Romanowsky-type stain. Peripheral blood film — 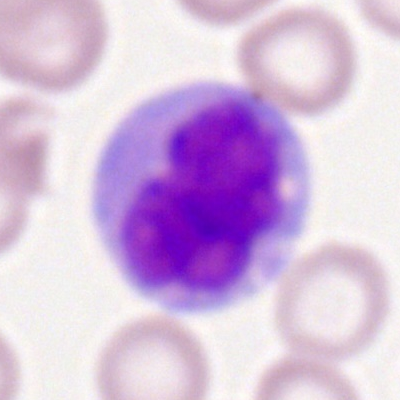Cell type — monocyte.